Bone marrow smear · 250×250 px — 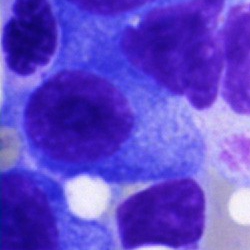

Showing a plasma cell.